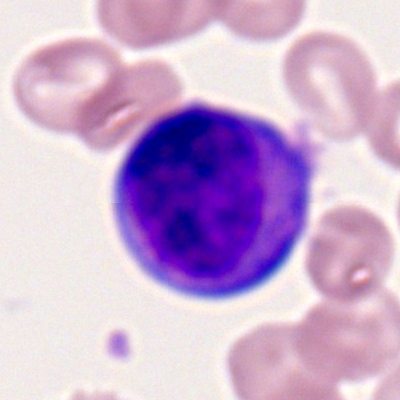Cell at the center identified as a myeloblast.